Bone marrow smear — 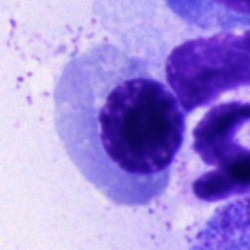

Morphology consistent with an erythroblast.